Bone marrow smear; image size 250×250 — 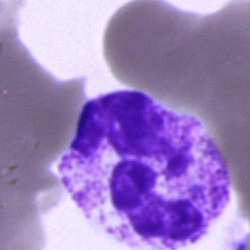
{"cell_type": "neutrophil (segmented)", "lineage": "myeloid"}